Bone marrow aspirate smear · 40× objective, oil immersion · May-Grünwald-Giemsa/Pappenheim stain:
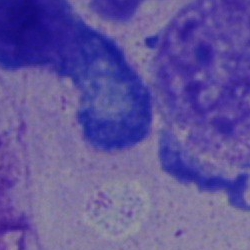This is an erythroblast.